40× oil immersion · bone marrow smear
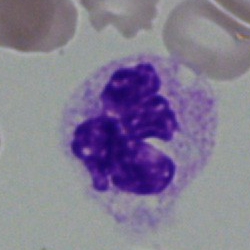

Specimen: bone marrow smear.
Cell type: segmented neutrophil.